Bone marrow smear; 250 by 250 pixels.
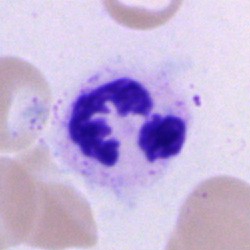

Segmented neutrophil.